Bone marrow aspirate smear. MGG-stained — 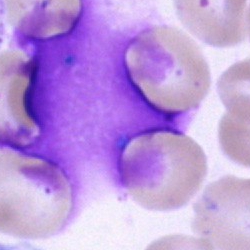
Cell type: artifact.